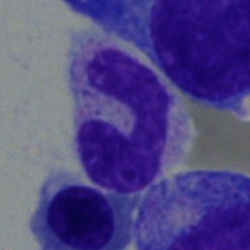A band neutrophil.